Brightfield microscopy, 40× oil immersion; bone marrow aspirate smear:
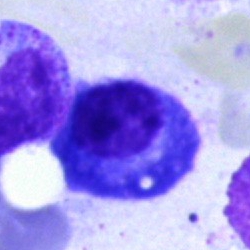

This is a plasmacyte.